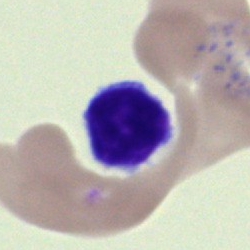 Specimen: bone marrow aspirate smear.
Morphological class: lymphocyte.
Lineage: lymphoid.